May-Grünwald-Giemsa stain; bone marrow aspirate smear.
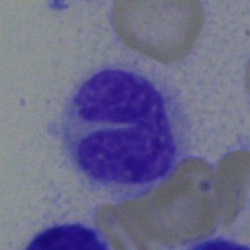

The cell shown is a monocyte.